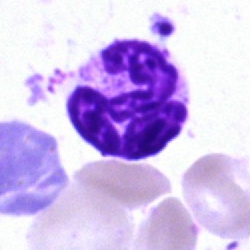Q: What type of cell is this?
A: It is a polymorphonuclear neutrophil.